MGG-stained · bone marrow smear — 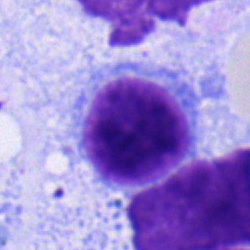
Cell at the center identified as a lymphocyte.